Bone marrow aspirate smear:
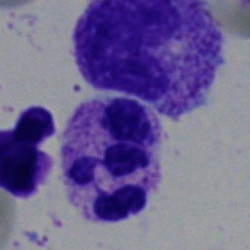
{"cell_type": "polymorphonuclear neutrophil", "lineage": "myeloid"}